Bone marrow smear:
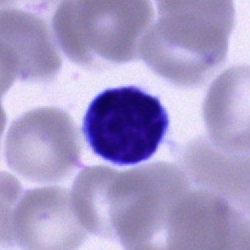 Q: Identify the cell.
A: A lymphocyte.